Bone marrow smear — 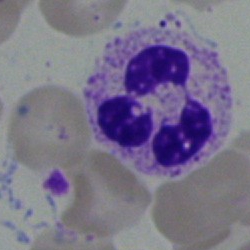
{"cell_type": "segmented neutrophil"}